Bone marrow aspirate smear; brightfield microscopy, 40× oil immersion; MGG-stained: 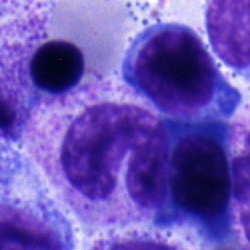

Q: What cell is this?
A: Neutrophil (band).